Bone marrow smear — 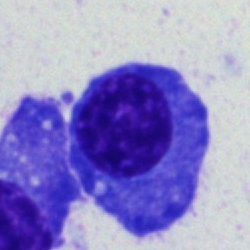 Morphology → plasma cell.